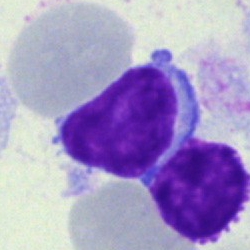
Q: Which cell type is shown here?
A: This is a lymphocyte.